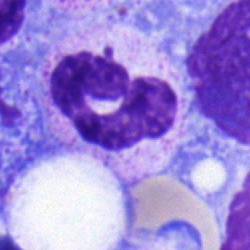

Cell at the center identified as a neutrophil (segmented).